Image size 250×250; bone marrow smear — 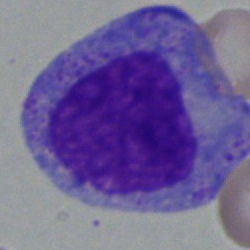Impression → progranulocyte.